Bone marrow smear: 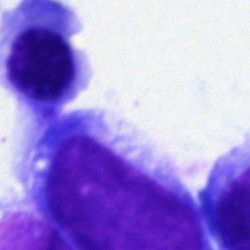
Specimen: bone marrow aspirate smear.
Classification: normoblast.
Lineage: erythroid.